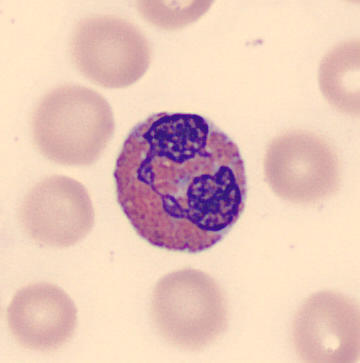
{"cell_type": "eosinophilic granulocyte", "lineage": "myeloid"} Peripheral blood film.